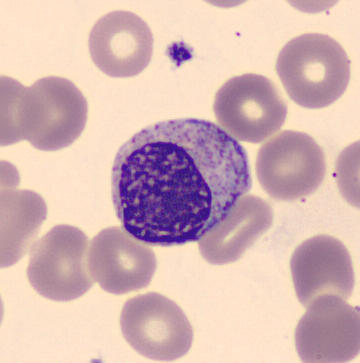Showing a myelocyte. Acquisition: Imaged on a CellaVision DM96 analyser · peripheral blood film.